Bone marrow aspirate smear
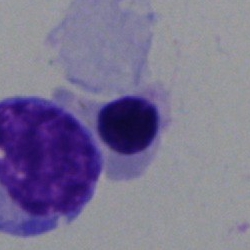An erythroblast.